40× objective, oil immersion · bone marrow smear · MGG-stained
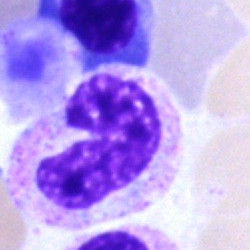 Classification = band-form neutrophil.